Peripheral blood smear; Romanowsky stain
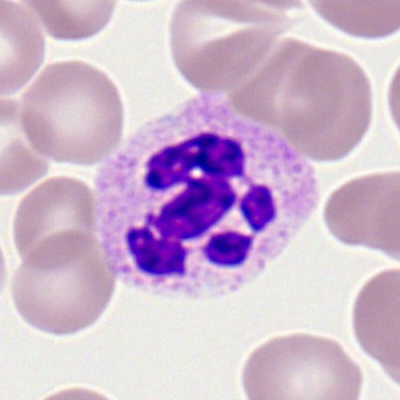 Cell = polymorphonuclear neutrophil.